40× oil immersion; bone marrow aspirate smear; 250×250 px — 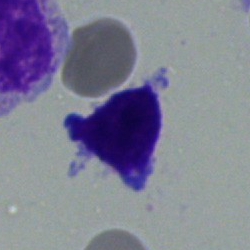 Morphology consistent with a lymphocyte.